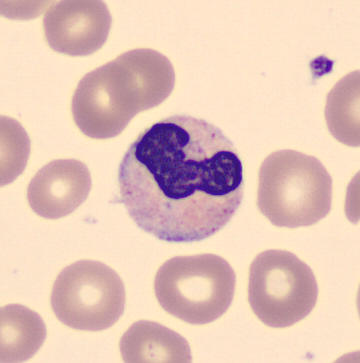 Peripheral blood smear.

Morphology — neutrophil (band).